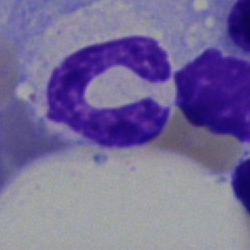

Morphology — segmented neutrophil.